Bone marrow smear:
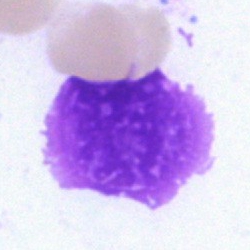 Morphology → artifact.